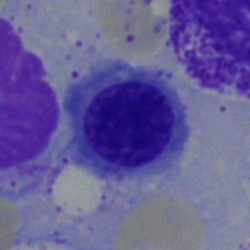

Q: What cell is this?
A: This is a nucleated red blood cell.